250×250 px. Bone marrow aspirate smear
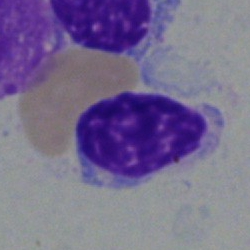Lymphocyte.